Cropped around one cell. Bone marrow smear:
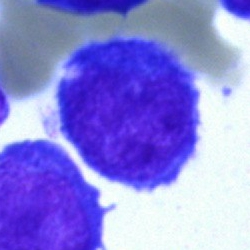 A blast.